Bone marrow aspirate smear:
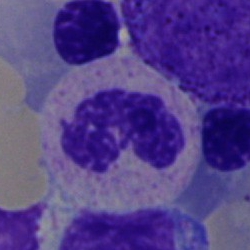

Cell at the center identified as a polymorphonuclear neutrophil.